Bone marrow smear · 40× oil immersion.
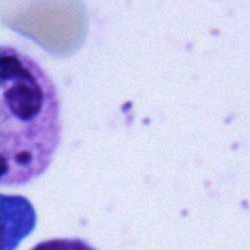 Segmented neutrophil.